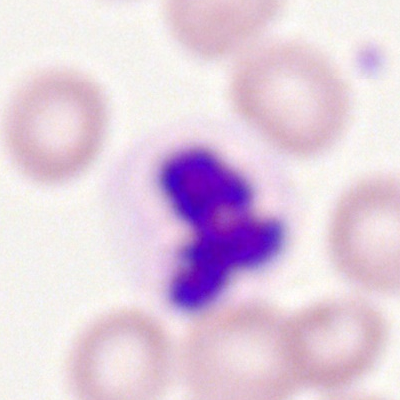

Classification = segmented neutrophil.